Bone marrow aspirate smear.
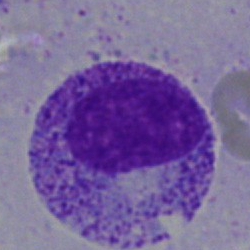 A myelocyte.